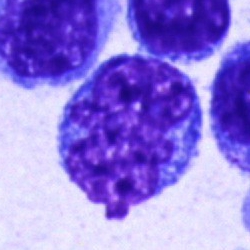Blast.